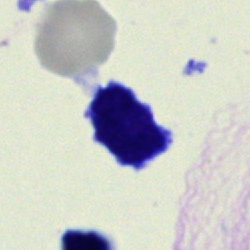

{"cell_type": "lymphocyte", "lineage": "lymphoid"}